Bone marrow aspirate smear — 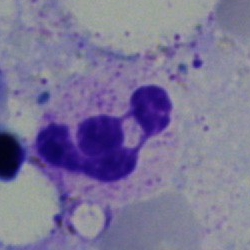
Q: What type of cell is this?
A: Polymorphonuclear neutrophil.